Bone marrow aspirate smear · 250×250 px
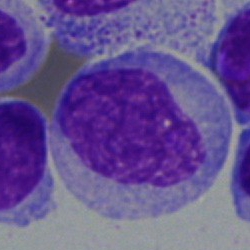
Q: What is shown here?
A: Myelocyte.